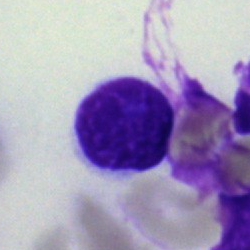

Q: What is shown here?
A: Artefact.